Bone marrow aspirate smear: 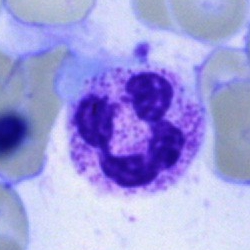Q: What type of cell is this?
A: It is a polymorphonuclear neutrophil.